Bone marrow smear. 250×250:
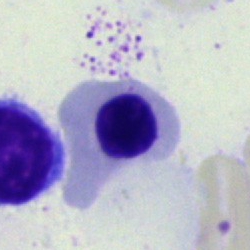 Specimen: bone marrow smear.
Morphological class: erythroblast.
Lineage: erythroid.